Bone marrow smear
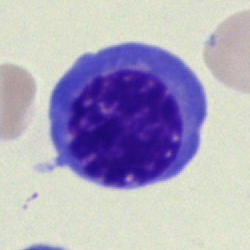
Q: Identify the cell.
A: Nucleated red blood cell.